Bone marrow aspirate smear
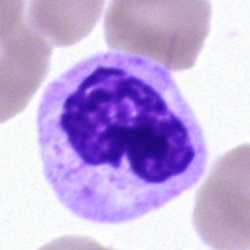Q: What is shown here?
A: This is a segmented neutrophil.